Field centered on one cell · bone marrow aspirate smear
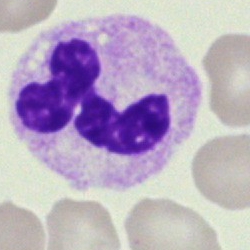

This is a neutrophil (segmented).